Bone marrow aspirate smear: 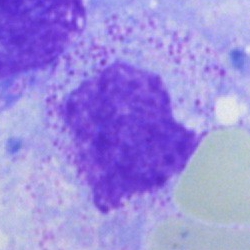

Cell at the center identified as an artifact.